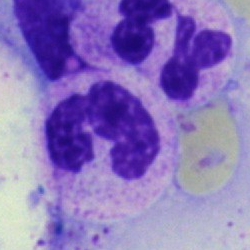
A segmented neutrophil on a bone marrow smear.